Bone marrow smear — 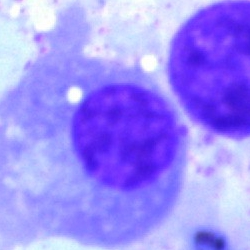

Classification — plasma cell.